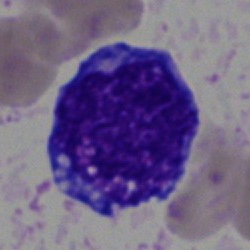

Q: Identify the cell.
A: This is a promyelocyte.